Bone marrow smear
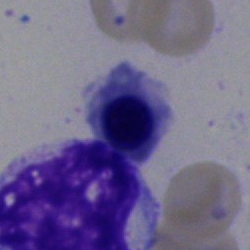
Specimen: bone marrow smear.
Classification: nucleated red cell.